Image size 250×250 · bone marrow smear: 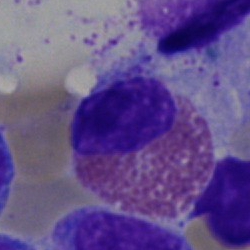
Morphology → eosinophil.